40× objective, oil immersion; bone marrow aspirate smear; cell of interest centered in the field — 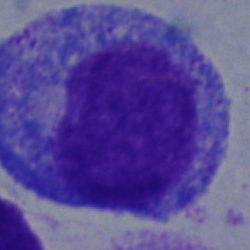
The cell type is progranulocyte.